Brightfield, 40× oil-immersion objective. 250 by 250 pixels. Bone marrow smear.
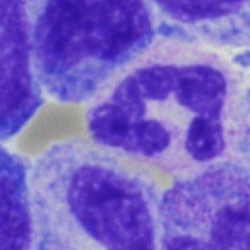
This is a segmented neutrophil.